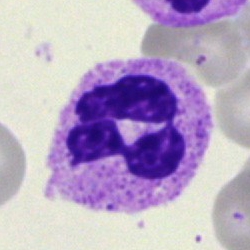
Morphological class — polymorphonuclear neutrophil.